Bone marrow smear · 40× objective, oil immersion
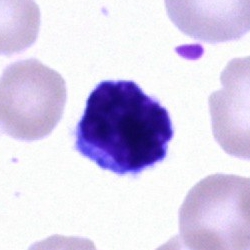 Impression → lymphocyte.